250 by 250 pixels · bone marrow smear · cropped around one cell.
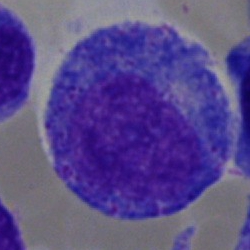Morphological class: promyelocyte.